Cell of interest centered in the field · bone marrow aspirate smear · 250×250:
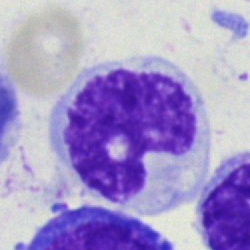 Q: What is the morphological classification of this cell?
A: It is a monocyte.